Bone marrow aspirate smear.
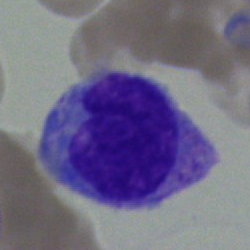

{"cell_type": "monocyte"}